Bone marrow smear.
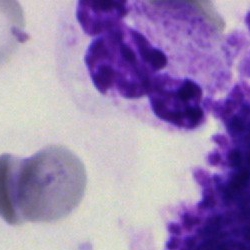

A polymorphonuclear neutrophil.